Bone marrow smear: 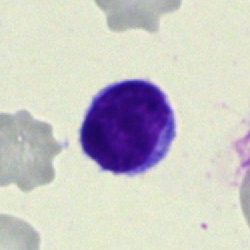

{"cell_type": "lymphocyte", "lineage": "lymphoid"}